Bone marrow aspirate smear.
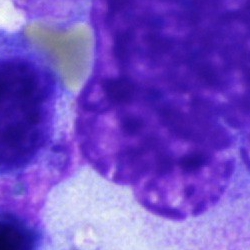An other cell.